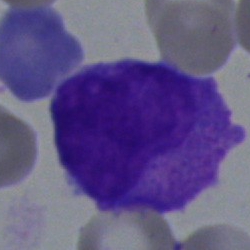 Morphology consistent with a blast.